Bone marrow smear: 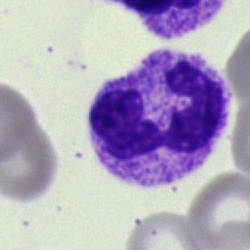
Cell — segmented neutrophil.